Bone marrow smear.
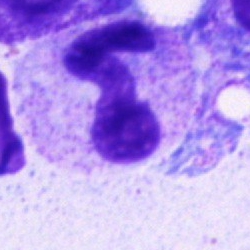

Morphology consistent with a polymorphonuclear neutrophil.